Bone marrow smear:
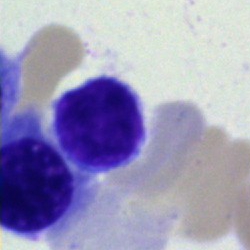 The cell is lymphocyte.